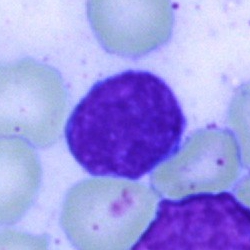

This is a lymphocyte.